Bone marrow smear: 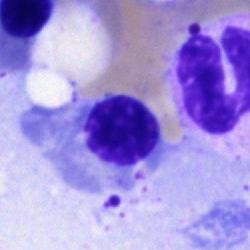

{"cell_type": "normoblast", "lineage": "erythroid"}